Field centered on one cell · peripheral blood smear:
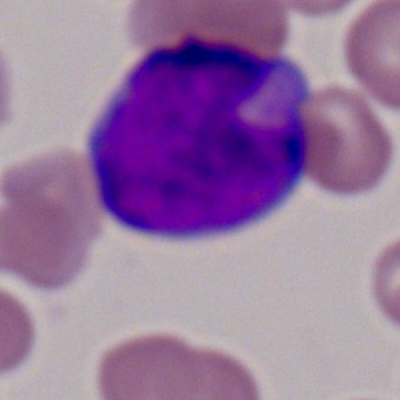
Q: What is the morphological classification of this cell?
A: This is a myeloid blast.